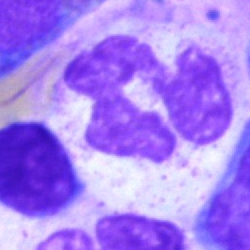The cell type is neutrophil (segmented).